Bone marrow aspirate smear · 250×250 px · MGG-stained
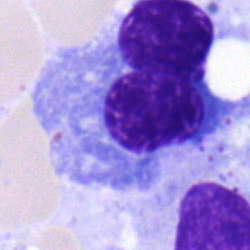 Impression → plasmacyte.